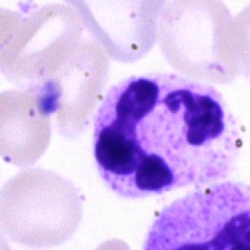
Morphology consistent with a neutrophil (segmented).